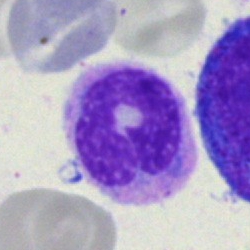 Bone marrow smear showing a stab cell.